Bone marrow smear.
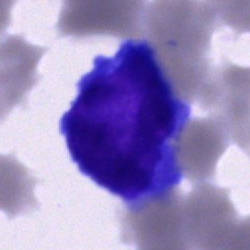

Specimen: bone marrow smear.
Cell: blast.